Bone marrow aspirate smear
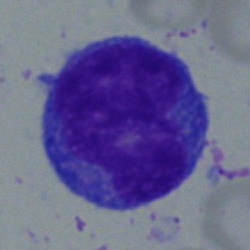Cell = blast.